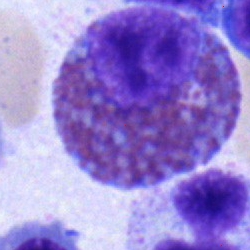Impression — eosinophil.